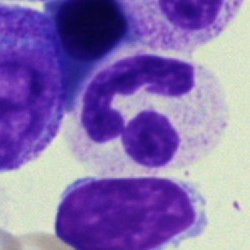Q: Which cell type is shown here?
A: It is a polymorphonuclear neutrophil.